40× oil immersion; bone marrow aspirate smear
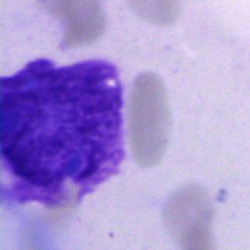

Morphology consistent with an artefact.